Bone marrow smear. 250×250
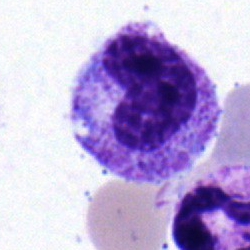

Classification — metamyelocyte.